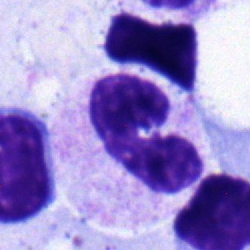 Classification = band-form neutrophil.